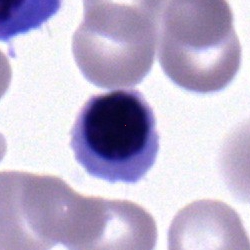

A nucleated red cell.